Bone marrow aspirate smear: 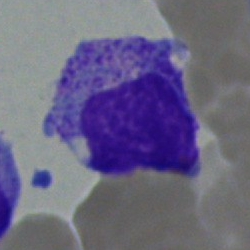

This is a myelocyte.